Cropped around one cell; bone marrow smear:
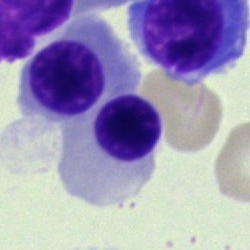 Morphology → erythroblast.